Bone marrow smear: 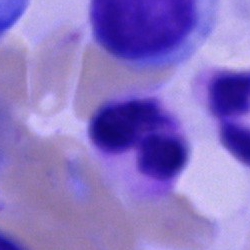

Specimen: bone marrow smear.
Cell: neutrophil (segmented).